Bone marrow aspirate smear: 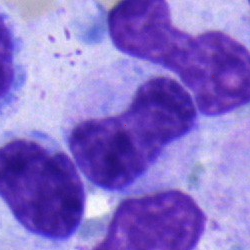

Specimen: bone marrow smear.
Classification: metamyelocyte.
Lineage: myeloid.